Peripheral blood film
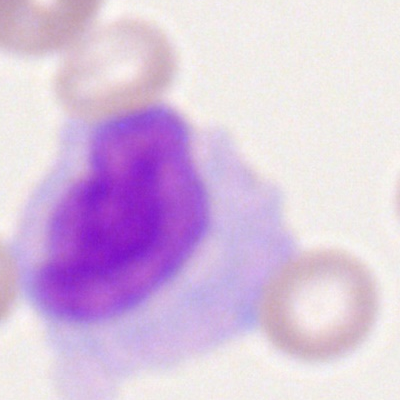 Q: Identify the cell.
A: A monocyte.